Bone marrow aspirate smear: 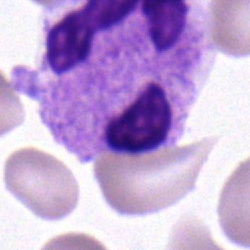Impression → segmented neutrophil.